Cropped around one cell · brightfield, 40× oil-immersion objective · bone marrow smear
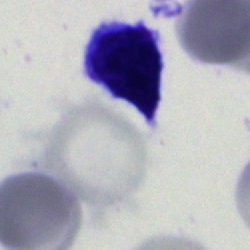Cell type — blast.